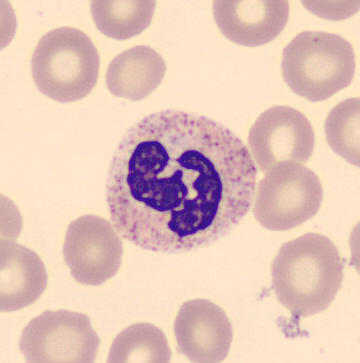 Specimen: peripheral blood film.
Classification: neutrophil (segmented).